Pappenheim-stained · bone marrow smear · single-cell crop — 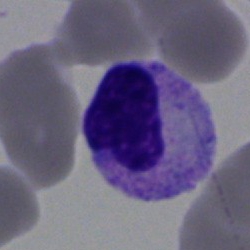

Specimen: bone marrow smear.
Classification: segmented neutrophil.